Bone marrow aspirate smear · brightfield, 40× oil-immersion objective · cropped around one cell:
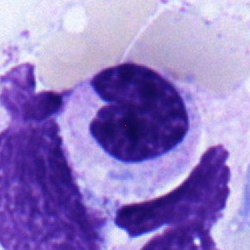A metamyelocyte.